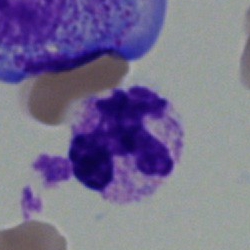
Single-cell crop from a bone marrow smear: segmented neutrophil.